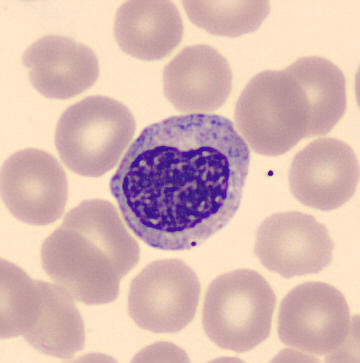 {"cell_type": "metamyelocyte"} Acquisition: Imaged on a CellaVision DM96 analyser; peripheral blood film.